Bone marrow smear — 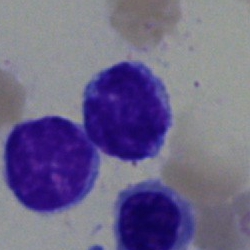

Specimen: bone marrow smear.
Morphological class: lymphocyte.
Lineage: lymphoid.